Bone marrow aspirate smear: 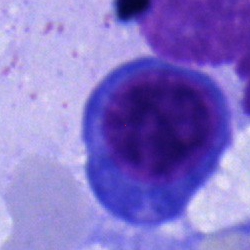A normoblast.